Bone marrow aspirate smear
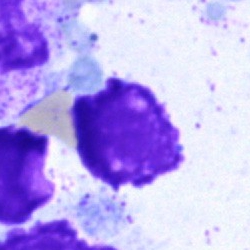Cell at the center identified as an artefact.